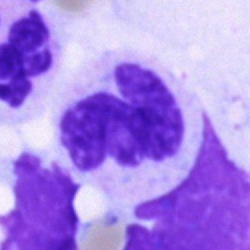

Cell type — polymorphonuclear neutrophil.